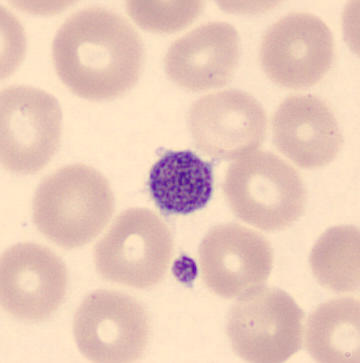 Impression — platelet (thrombocyte).